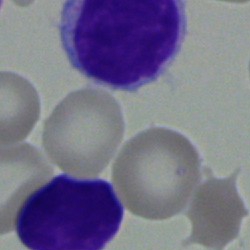A lymphocyte.